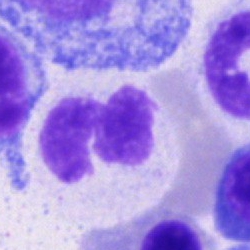Morphology consistent with a neutrophil (segmented).